Pappenheim-stained · field centered on one cell · bone marrow smear — 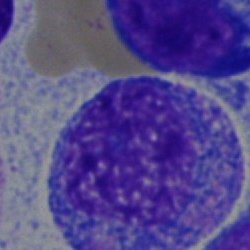

Q: Which cell type is shown here?
A: It is a promyelocyte.